Brightfield microscopy, 40× oil immersion. May-Grünwald-Giemsa/Pappenheim stain. Bone marrow smear.
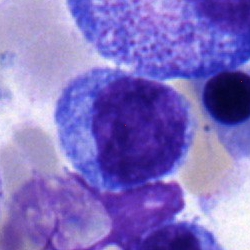

This is a monocyte.